Bone marrow smear · single-cell crop: 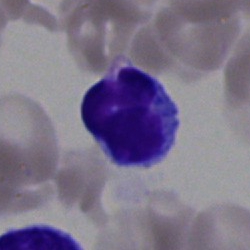The cell shown is a lymphocyte.